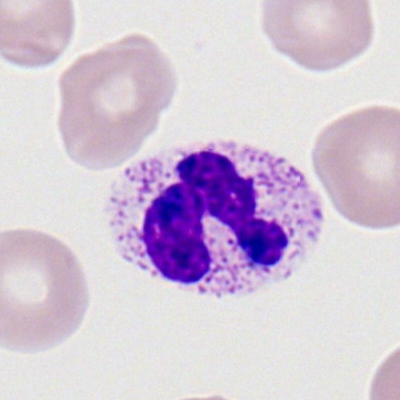
The cell shown is a segmented neutrophil.